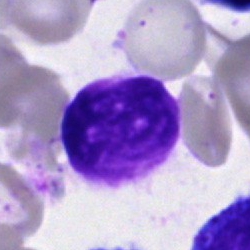The classification is artefact.